Cropped around one cell. Bone marrow smear. Brightfield microscopy, 40× oil immersion.
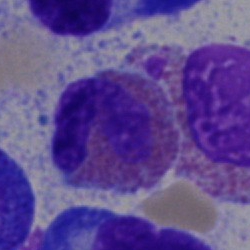Morphological class: eosinophilic granulocyte.